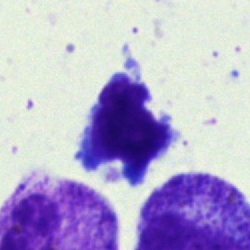

Specimen: bone marrow smear.
Morphological class: lymphocyte.